Bone marrow smear
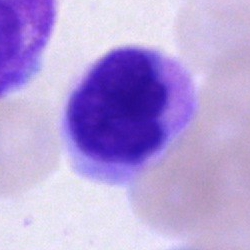Q: What is shown here?
A: It is an artifact.